Bone marrow aspirate smear; Pappenheim-stained: 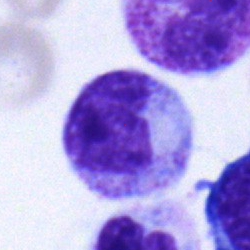

Morphological class: metamyelocyte.